Bone marrow smear. 40× objective, oil immersion. 250 by 250 pixels
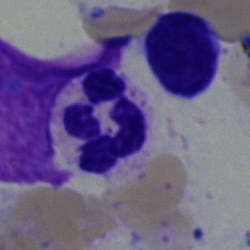
Polymorphonuclear neutrophil.